Bone marrow smear: 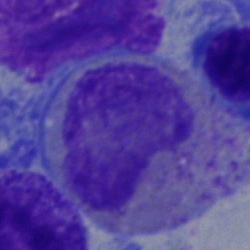Showing an eosinophilic granulocyte.